May-Grünwald-Giemsa/Pappenheim stain. Cropped around one cell. Bone marrow aspirate smear
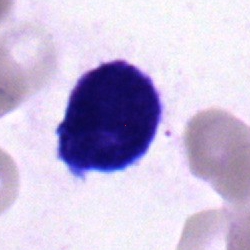

Cell at the center identified as a lymphocyte.